Peripheral blood film.
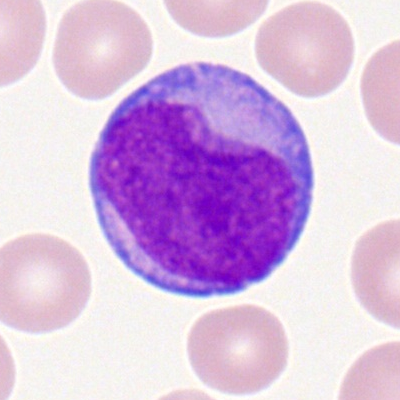Myeloid blast.